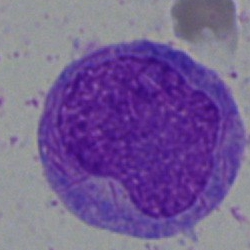 Q: What type of cell is this?
A: This is a faggot cell.